Bone marrow smear
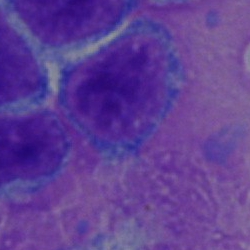Morphology consistent with a lymphocyte.